Bone marrow aspirate smear
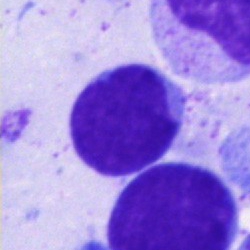Morphology → blast.